250×250. Bone marrow aspirate smear — 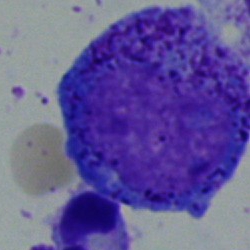
Morphology → progranulocyte.